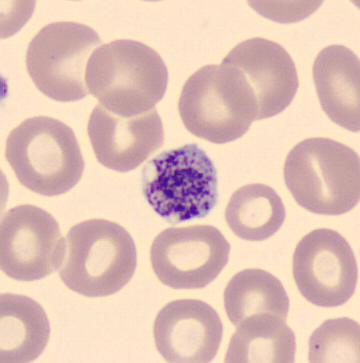 Q: What is shown here?
A: Thrombocyte.